Bone marrow smear — 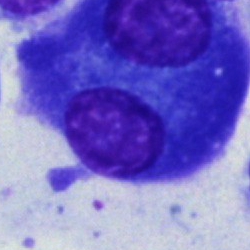

Specimen: bone marrow aspirate smear.
Cell type: plasma cell.
Lineage: lymphoid.